Bone marrow aspirate smear.
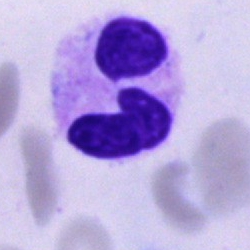

Specimen: bone marrow smear.
Cell type: neutrophil (segmented).
Lineage: myeloid.